Bone marrow aspirate smear
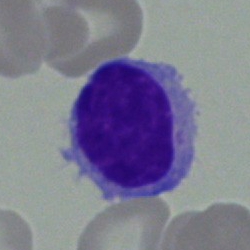Q: Which cell type is shown here?
A: It is a lymphocyte.